Bone marrow aspirate smear; 250 by 250 pixels — 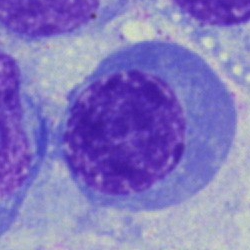 The classification is normoblast.